Peripheral blood smear · image size 400×400 · Romanowsky stain:
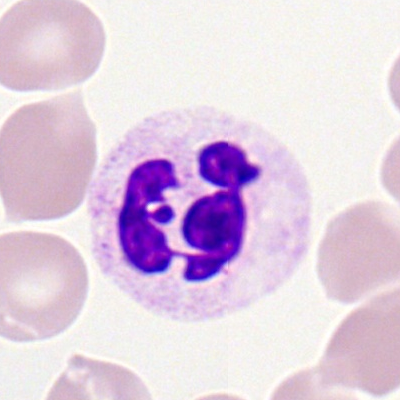Cell at the center identified as a neutrophil (segmented).